Bone marrow aspirate smear: 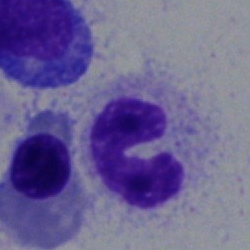Specimen: bone marrow aspirate smear.
Morphological class: stab cell.
Lineage: myeloid.